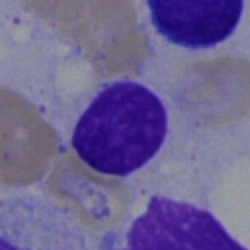

A lymphocyte.